May-Grünwald-Giemsa/Pappenheim stain. Bone marrow aspirate smear. Single-cell crop.
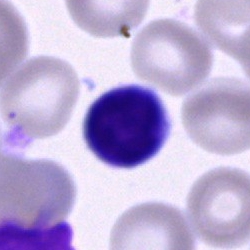
Q: Which cell type is shown here?
A: This is a lymphocyte.